Bone marrow aspirate smear
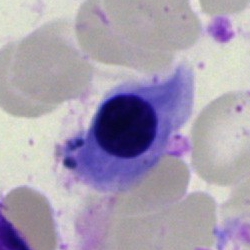 Q: What cell is this?
A: Erythroblast.